Bone marrow smear; cropped around one cell; May-Grünwald-Giemsa stain — 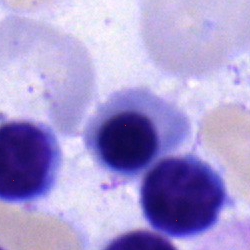
Cell type — erythroblast.